Bone marrow aspirate smear: 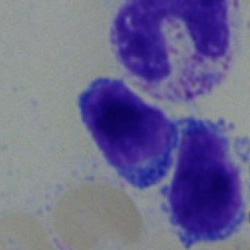
Cell at the center identified as a lymphocyte.